Bone marrow aspirate smear
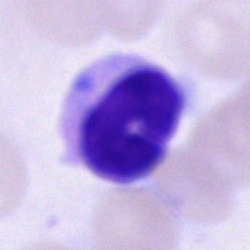 Showing a band neutrophil.